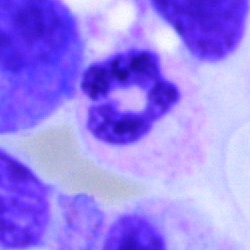
Bone marrow smear showing a segmented neutrophil.